40× oil immersion · field centered on one cell · bone marrow smear:
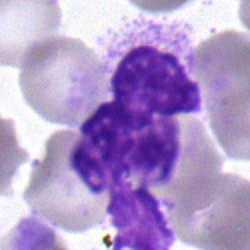
Q: What type of cell is this?
A: This is a polymorphonuclear neutrophil.